Bone marrow smear · 250×250:
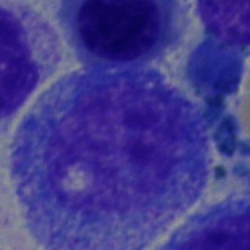 Q: What is the morphological classification of this cell?
A: Progranulocyte.